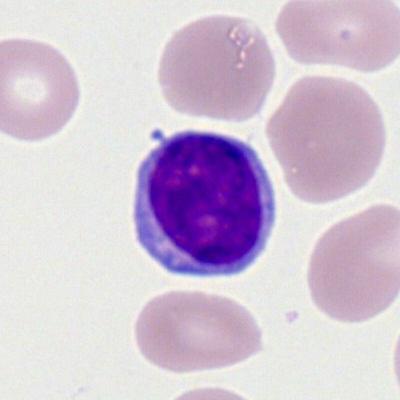 The cell shown is a typical lymphocyte.